Bone marrow smear:
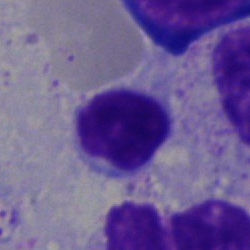Cell: lymphocyte.